Bone marrow aspirate smear:
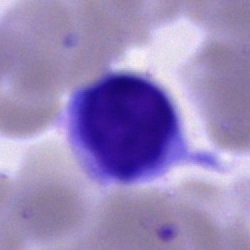

Morphological class — artifact.